Bone marrow aspirate smear: 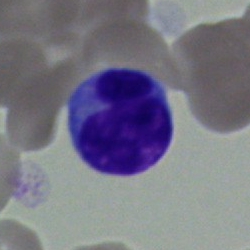Cell = lymphocyte.